400 by 400 pixels; peripheral blood smear: 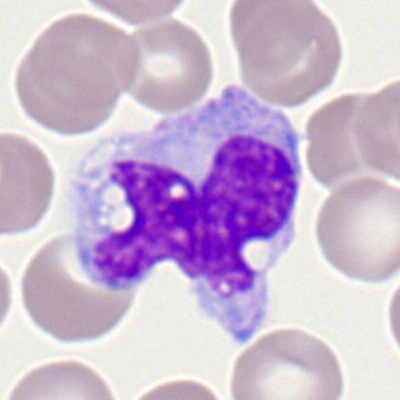 This is a monocyte.